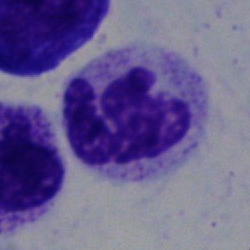Morphology — neutrophil (segmented).